Pappenheim-stained · bone marrow smear — 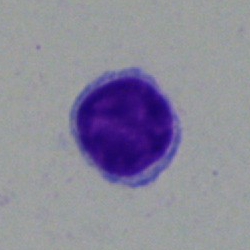Specimen: bone marrow smear.
Morphological class: lymphocyte.